Bone marrow smear
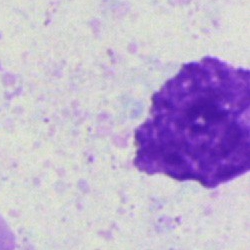
The morphological class is artefact.